Brightfield microscopy, 40× oil immersion. Bone marrow aspirate smear
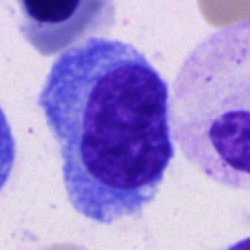

{"cell_type": "plasma cell", "lineage": "lymphoid"}